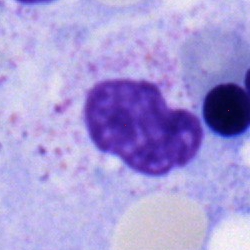Cell type = neutrophil (band).